Bone marrow smear.
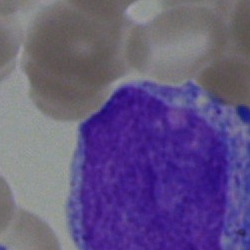

Q: Identify the cell.
A: A blast.